Bone marrow aspirate smear — 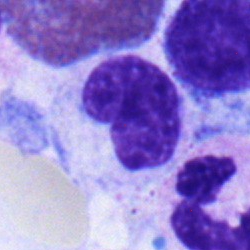
{"cell_type": "metamyelocyte", "lineage": "myeloid"}